Bone marrow smear:
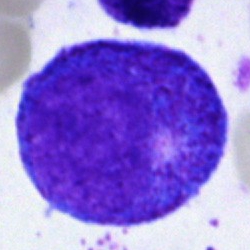
Cell = progranulocyte.